Bone marrow aspirate smear
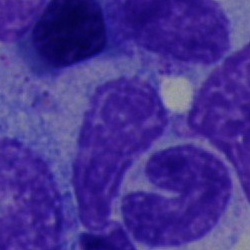 Q: Identify the cell.
A: Stab cell.